Peripheral blood film: 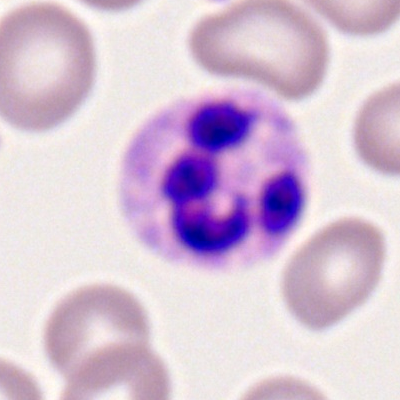 {"cell_type": "neutrophil (segmented)", "lineage": "myeloid"}